250 by 250 pixels; bone marrow smear
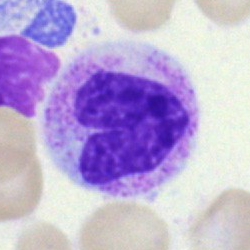Specimen: bone marrow smear.
Classification: stab cell.